Bone marrow aspirate smear. Brightfield, 40× oil-immersion objective — 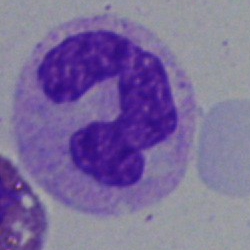
Cell = band neutrophil.